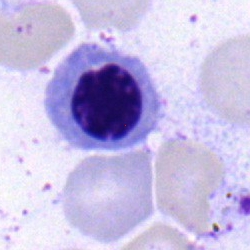 Bone marrow aspirate smear, cell at the center — erythroblast.